Bone marrow smear. May-Grünwald-Giemsa/Pappenheim stain — 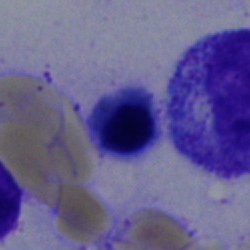 Morphological class — erythroblast.